40× objective, oil immersion. Bone marrow aspirate smear: 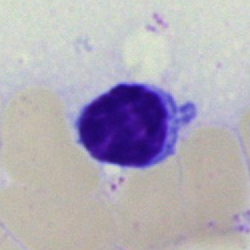 Q: What cell is this?
A: A lymphocyte.